Bone marrow aspirate smear — 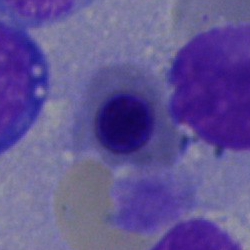

A nucleated red blood cell.